Bone marrow smear; Pappenheim-stained — 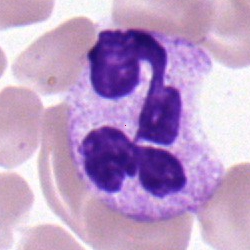
Q: Identify the cell.
A: A polymorphonuclear neutrophil.